Bone marrow smear
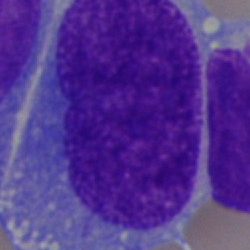
Cell: blast cell.